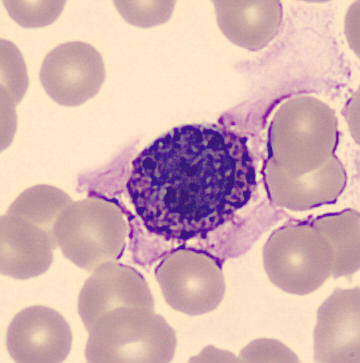 Specimen: peripheral blood smear.
Classification: basophilic granulocyte.